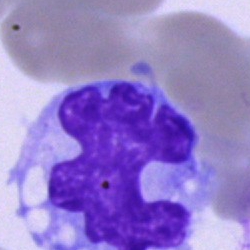Single-cell crop from a bone marrow smear: monocyte.